Bone marrow aspirate smear — 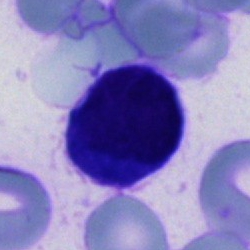Impression → unidentifiable cell.